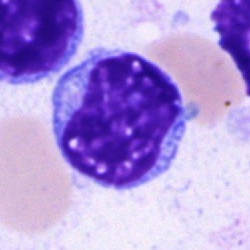A blast on a bone marrow smear.